Bone marrow aspirate smear — 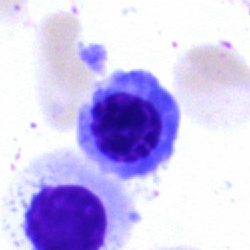

The cell is nucleated red cell.